Bone marrow aspirate smear: 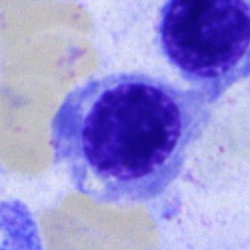
Q: Which cell type is shown here?
A: A nucleated red cell.